Bone marrow aspirate smear · MGG-stained — 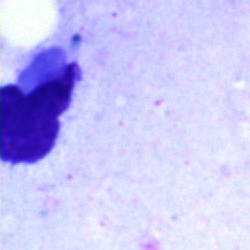
Specimen: bone marrow smear.
Cell type: artefact.